Field centered on one cell; bone marrow aspirate smear; Pappenheim-stained — 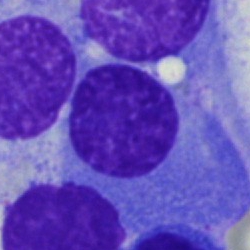

Plasma cell.